Bone marrow aspirate smear
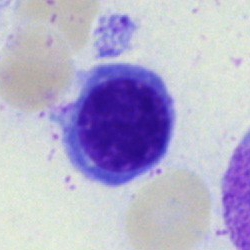

Impression → nucleated red cell.